250 by 250 pixels. May-Grünwald-Giemsa/Pappenheim stain. Bone marrow aspirate smear.
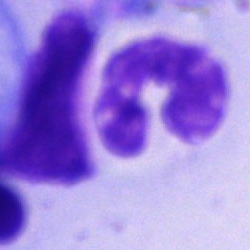 {"cell_type": "stab cell"}